Bone marrow smear.
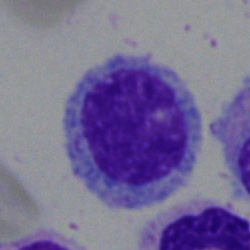

Q: What type of cell is this?
A: A myelocyte.